Bone marrow smear.
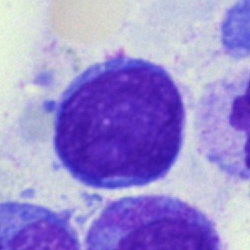

Specimen: bone marrow smear.
Morphological class: blast.